Bone marrow aspirate smear.
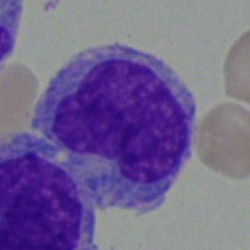 Monocyte.